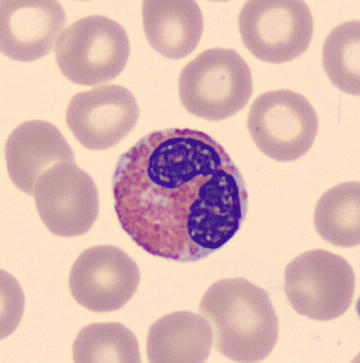Identified as an eosinophil.